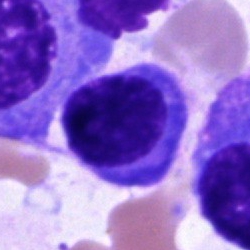A plasmacyte on a bone marrow smear.